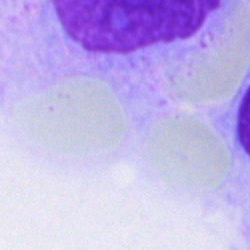

Morphological class: artifact.